Single-cell crop. Bone marrow smear.
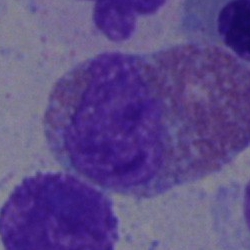

The cell is eosinophilic granulocyte.